Bone marrow aspirate smear. Field centered on one cell: 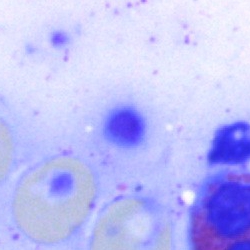Artifact.